100× oil immersion; peripheral blood film; 400×400.
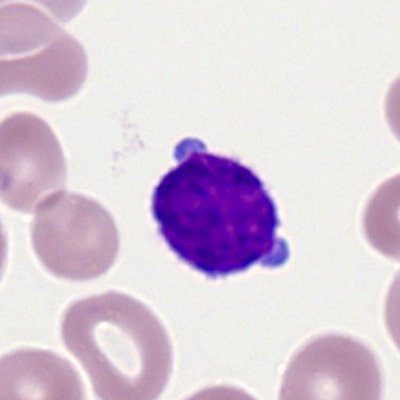Cell type — typical lymphocyte.